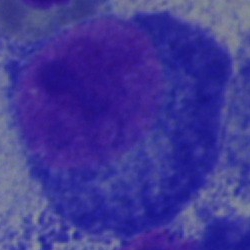

{"cell_type": "plasmacyte", "lineage": "lymphoid"}